Peripheral blood film.
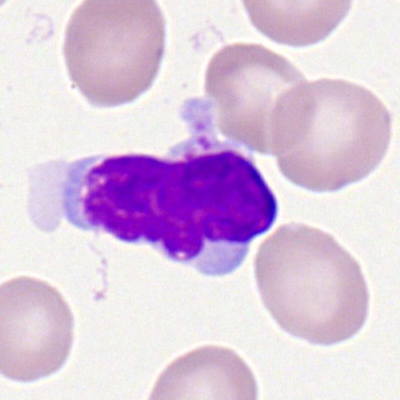Cell at the center identified as a typical lymphocyte.